Bone marrow aspirate smear · 250 by 250 pixels
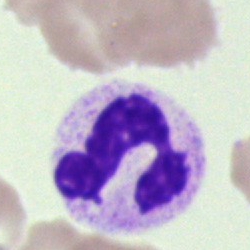
Q: What type of cell is this?
A: A neutrophil (segmented).